Field centered on one cell · May-Grünwald-Giemsa stain · bone marrow smear — 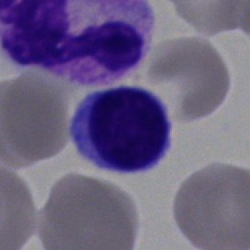
Cell — lymphocyte.